Bone marrow smear.
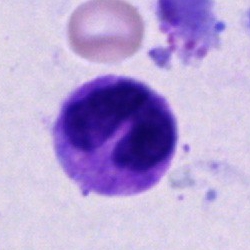 Q: Identify the cell.
A: It is a neutrophil (segmented).